Bone marrow smear; MGG-stained; 250×250.
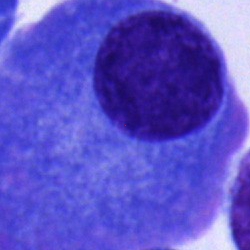Morphology consistent with a plasma cell.